Bone marrow aspirate smear · image size 250×250.
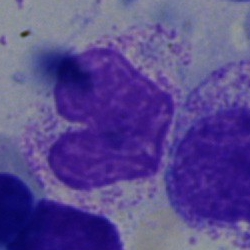
Showing a stab cell.